May-Grünwald-Giemsa/Pappenheim stain. Bone marrow aspirate smear:
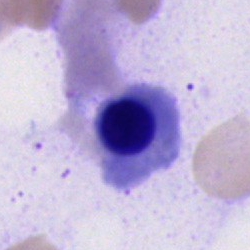

Morphological class = nucleated red cell.